Bone marrow aspirate smear:
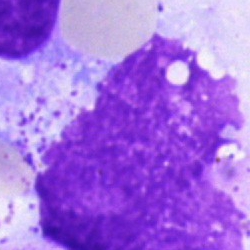
Morphological class — artifact.